Bone marrow aspirate smear.
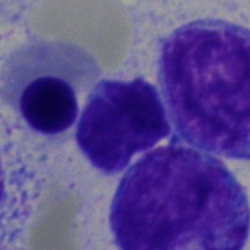

Q: Which cell type is shown here?
A: It is an unidentifiable cell.